Bone marrow aspirate smear; image size 250×250
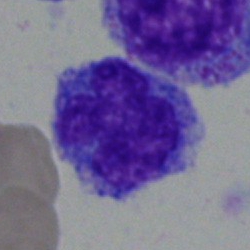
Impression — monocyte.